Bone marrow aspirate smear. 40× oil immersion. 250×250: 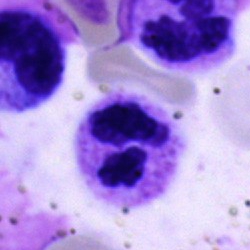
{"cell_type": "segmented neutrophil"}